Bone marrow smear — 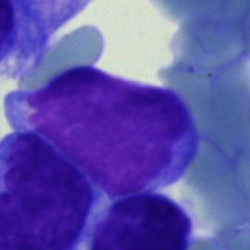 Q: Which cell type is shown here?
A: A blast cell.